Single-cell crop; bone marrow smear; Pappenheim-stained — 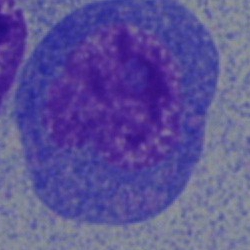 Showing a blast cell.